250×250 px; bone marrow aspirate smear: 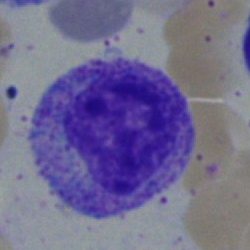
Q: What is shown here?
A: A myelocyte.